Peripheral blood film: 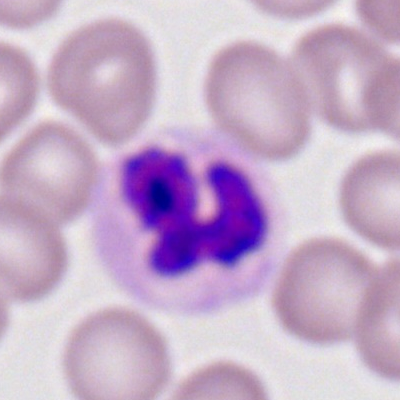This is a segmented neutrophil.